250×250 px · bone marrow smear · brightfield microscopy, 40× oil immersion.
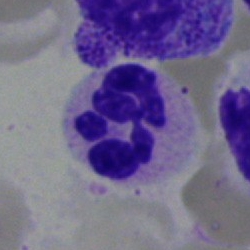
This is a neutrophil (segmented).